40× objective, oil immersion. Bone marrow smear: 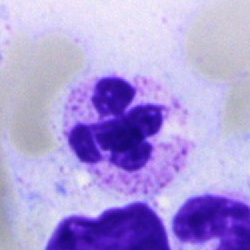
Neutrophil (segmented).